Bone marrow aspirate smear
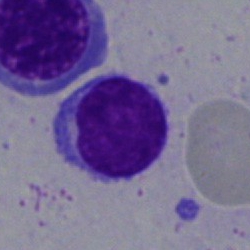Q: Identify the cell.
A: It is a lymphocyte.